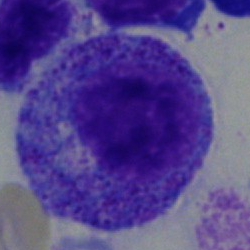Specimen: bone marrow aspirate smear.
Cell: promyelocyte.
Lineage: myeloid.